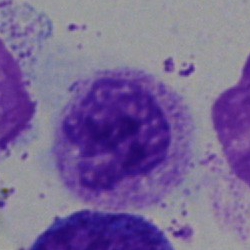
Morphology — segmented neutrophil.